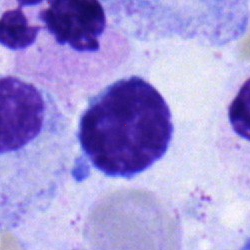This is a lymphocyte.